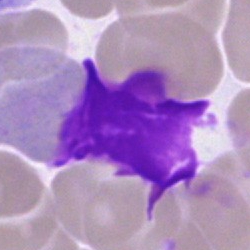Cell = artifact.